Bone marrow smear: 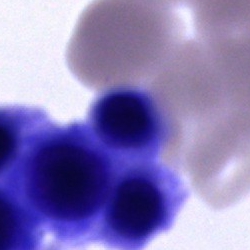 An unidentifiable cell.